Single-cell crop; bone marrow smear.
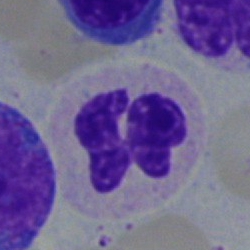This is a neutrophil (segmented).